Peripheral blood smear; 400×400; Romanowsky-stained:
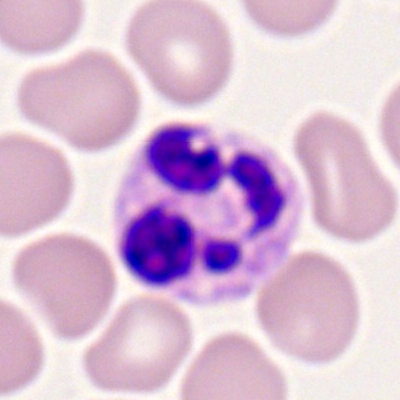
Specimen: peripheral blood smear.
Cell type: neutrophil (segmented).
Lineage: myeloid.